Bone marrow smear; May-Grünwald-Giemsa stain:
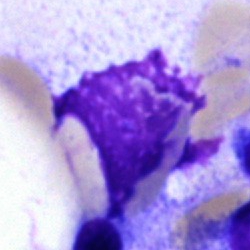An artifact.